Cropped around one cell. Bone marrow aspirate smear — 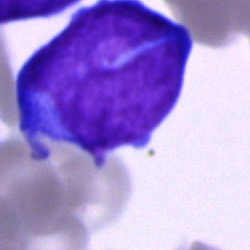

The classification is blast.